Bone marrow smear. MGG-stained.
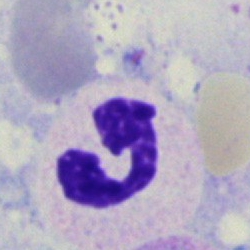 This is a segmented neutrophil.